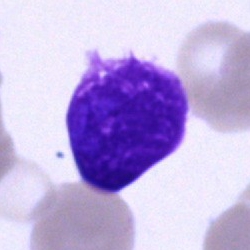
An artifact.